Bone marrow aspirate smear. Brightfield microscopy, 40× oil immersion. 250×250.
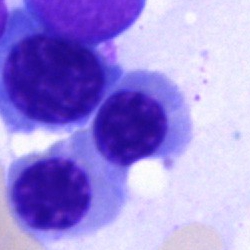{"cell_type": "nucleated red cell"}